250 by 250 pixels. May-Grünwald-Giemsa/Pappenheim stain. Bone marrow aspirate smear — 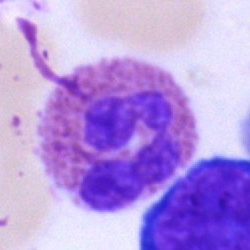

Classification — eosinophil.